Bone marrow aspirate smear. Cropped around one cell.
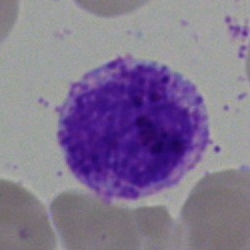

Cell: basophilic granulocyte.